Peripheral blood film: 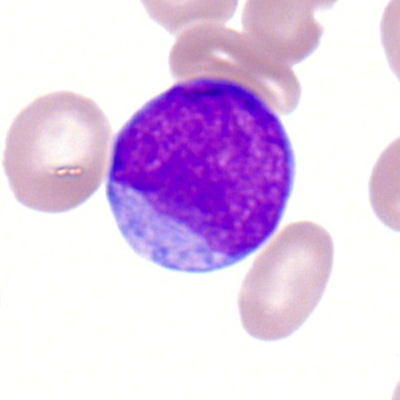Cell = myeloid blast.